Cell of interest centered in the field · bone marrow aspirate smear.
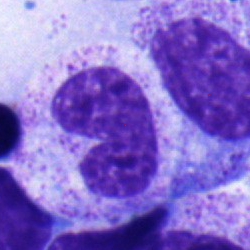
This is a stab cell.